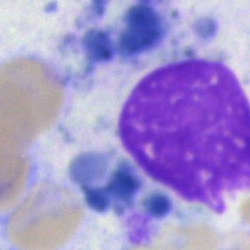
The classification is artefact.